Image size 250×250 · bone marrow aspirate smear:
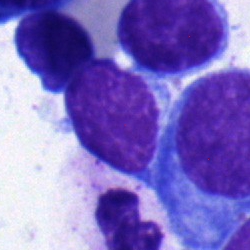Showing a lymphocyte.